Pappenheim-stained. Bone marrow smear. Field centered on one cell.
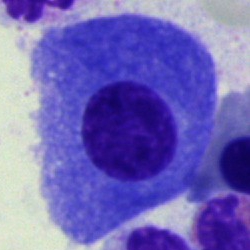Cell = plasmacyte.